Bone marrow aspirate smear
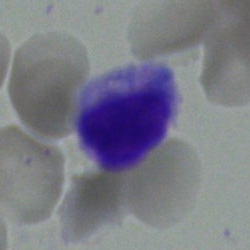

Q: Which cell type is shown here?
A: It is a lymphocyte.